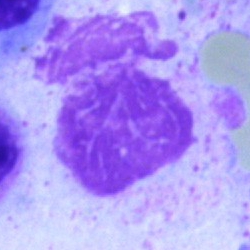Classification: artifact.